Bone marrow smear.
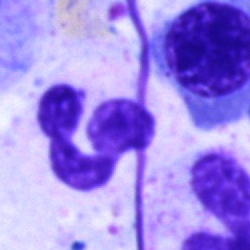

Q: Which cell type is shown here?
A: Neutrophil (segmented).